Bone marrow aspirate smear. Brightfield microscopy, 40× oil immersion
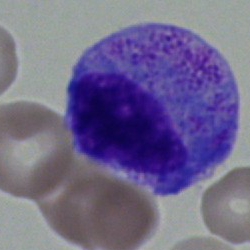
Cell — progranulocyte.